Bone marrow aspirate smear:
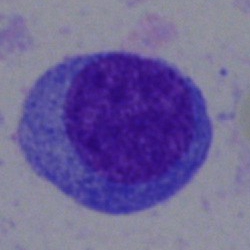

Cell: plasmacyte.